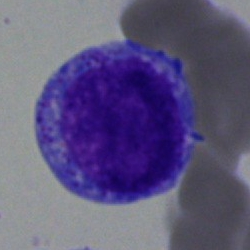 Blast.